Brightfield microscopy, 40× oil immersion. Bone marrow aspirate smear:
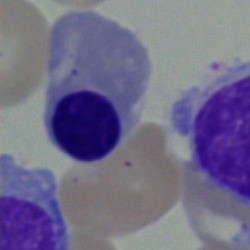

Nucleated red blood cell.